Bone marrow aspirate smear; May-Grünwald-Giemsa stain:
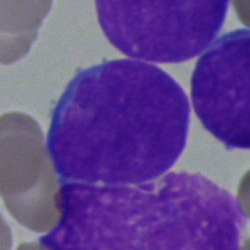 This is a blast cell.